Bone marrow aspirate smear. 250×250. May-Grünwald-Giemsa/Pappenheim stain
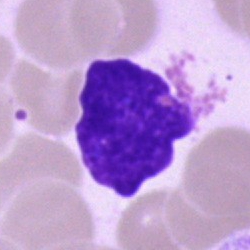 Classification = artefact.